250×250. Bone marrow aspirate smear. Brightfield, 40× oil-immersion objective.
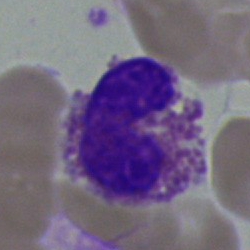This is an eosinophil.